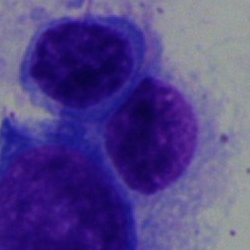
Showing a plasmacyte.